MGG-stained. Bone marrow smear. Field centered on one cell
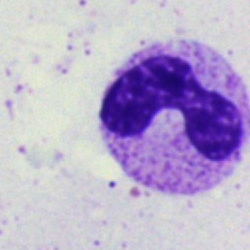Morphology consistent with a band-form neutrophil.